Bone marrow smear: 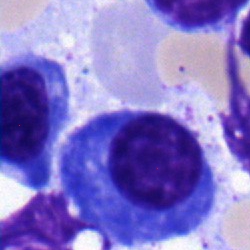
Q: What is the morphological classification of this cell?
A: Erythroblast.